Bone marrow aspirate smear:
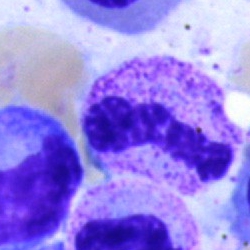
Showing a neutrophil (segmented).